Bone marrow aspirate smear: 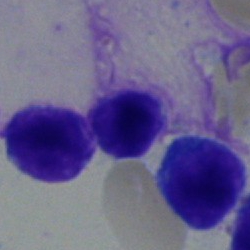

Specimen: bone marrow aspirate smear.
Cell type: lymphocyte.